Image size 250×250. Bone marrow aspirate smear. Brightfield, 40× oil-immersion objective:
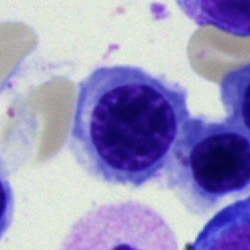 Cell at the center identified as an erythroblast.